Brightfield, 40× oil-immersion objective · bone marrow smear — 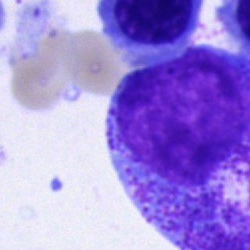 Cell type = promyelocyte.